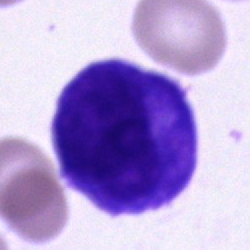
Cell type — unidentifiable cell.